Peripheral blood smear — 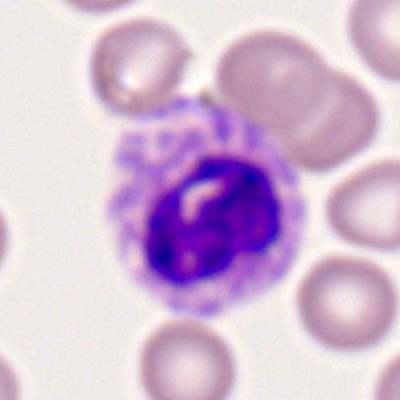

Q: What type of cell is this?
A: This is a neutrophil (segmented).